Bone marrow aspirate smear:
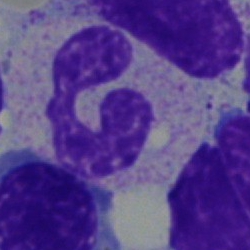Showing a band-form neutrophil.